Bone marrow smear; cropped around one cell; brightfield microscopy, 40× oil immersion.
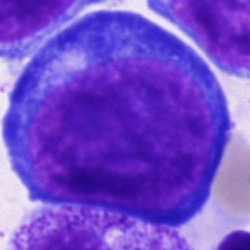
Q: What type of cell is this?
A: This is a proerythroblast.